Bone marrow aspirate smear.
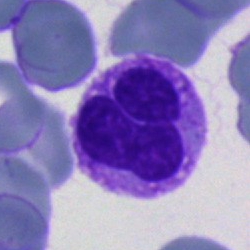 {"cell_type": "segmented neutrophil"}